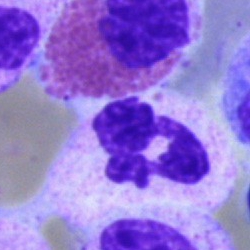A polymorphonuclear neutrophil on a bone marrow smear.